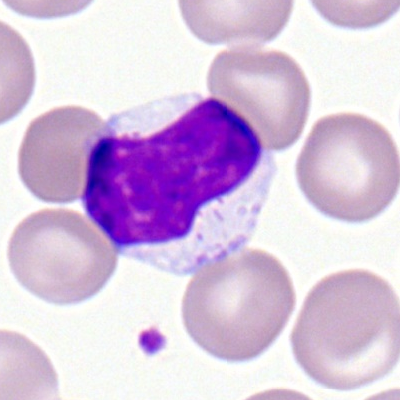

Showing a lymphocyte.